Bone marrow smear: 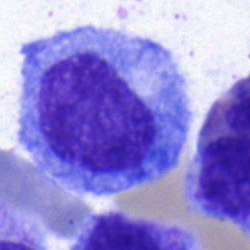
A myelocyte.